Bone marrow smear; cell of interest centered in the field
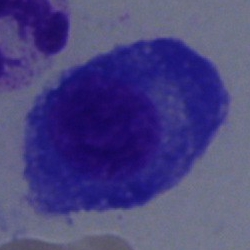

Q: Which cell type is shown here?
A: This is a plasma cell.